Bone marrow smear.
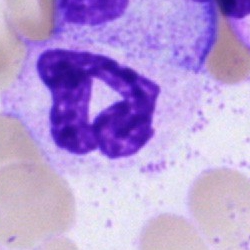Q: What cell is this?
A: A segmented neutrophil.